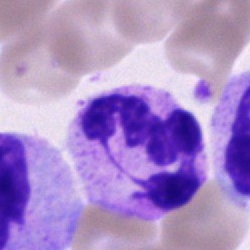
Morphological class: polymorphonuclear neutrophil.